250×250; bone marrow aspirate smear.
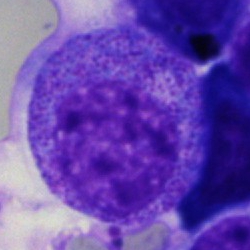

Q: What is shown here?
A: A progranulocyte.